MGG-stained; bone marrow aspirate smear: 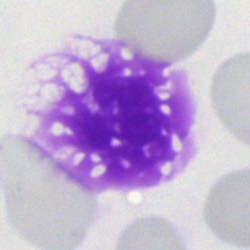Showing an artefact.